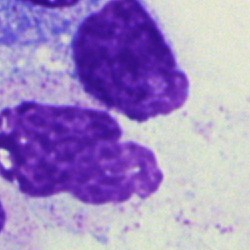
Specimen: bone marrow aspirate smear.
Cell: artefact.